Bone marrow aspirate smear — 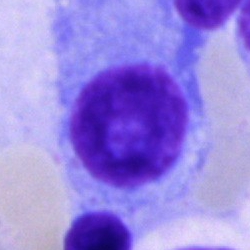

Specimen: bone marrow smear.
Morphological class: plasma cell.